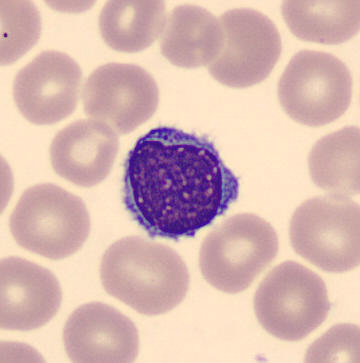
Q: What is the morphological classification of this cell?
A: A lymphocyte.

Image: Peripheral blood film · image size 360×363 · field centered on one cell.